Bone marrow smear — 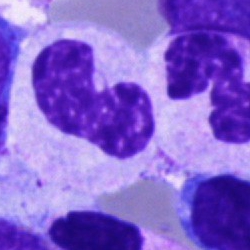

A stab cell.